Bone marrow aspirate smear
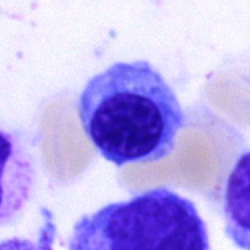

Q: What is the morphological classification of this cell?
A: Normoblast.